Bone marrow smear; 40× oil immersion; May-Grünwald-Giemsa stain.
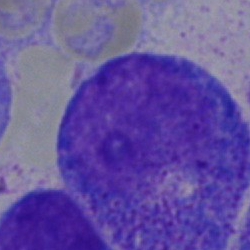
Specimen: bone marrow aspirate smear.
Classification: promyelocyte.
Lineage: myeloid.